Bone marrow smear; 250 by 250 pixels — 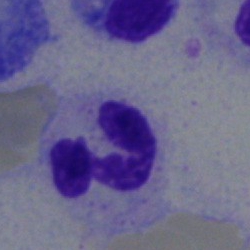
Q: What is shown here?
A: This is a segmented neutrophil.